Bone marrow smear. 250×250 px. Brightfield microscopy, 40× oil immersion:
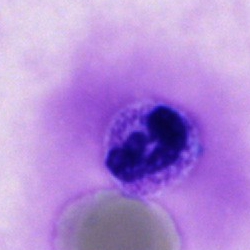Morphology consistent with a neutrophil (segmented).